Bone marrow aspirate smear:
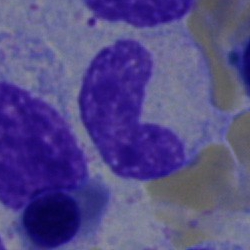The cell shown is an erythroblast.